Bone marrow aspirate smear. Field centered on one cell
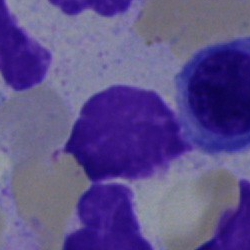Specimen: bone marrow smear.
Morphological class: artefact.